May-Grünwald-Giemsa stain · 40× objective, oil immersion · bone marrow aspirate smear — 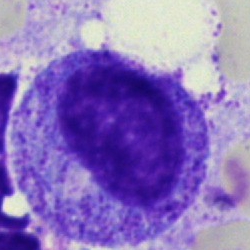 Specimen: bone marrow aspirate smear.
Cell type: progranulocyte.
Lineage: myeloid.